Bone marrow smear — 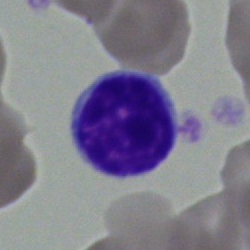

Lymphocyte.